Bone marrow aspirate smear — 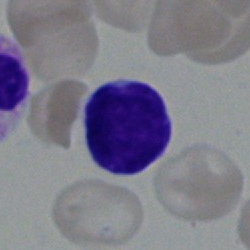
Impression → lymphocyte.